Bone marrow smear · image size 250×250: 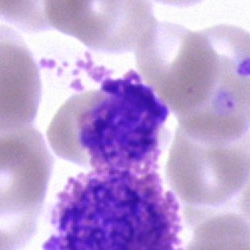 Cell — eosinophil.